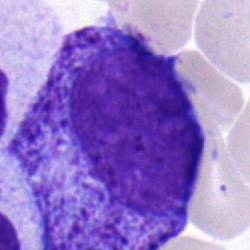Cell type: progranulocyte.